Bone marrow smear — 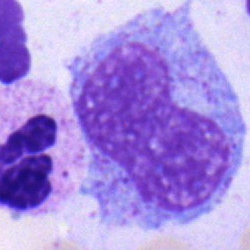

Morphology consistent with a metamyelocyte.